Peripheral blood smear · brightfield, 100× oil-immersion objective · Romanowsky stain.
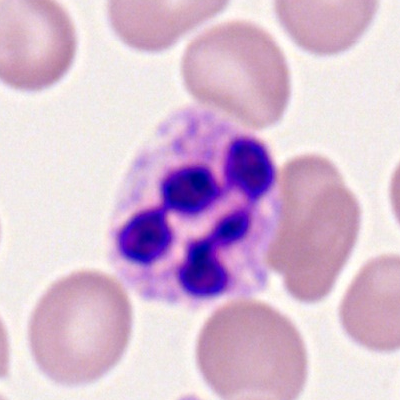A neutrophil (segmented).